Bone marrow aspirate smear; MGG-stained.
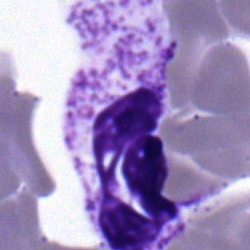

Specimen: bone marrow smear.
Cell: segmented neutrophil.